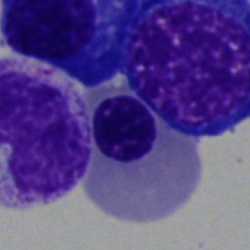 Morphology → nucleated red cell.